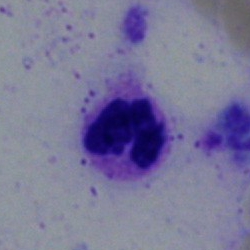

Morphology consistent with a neutrophil (segmented).